Bone marrow aspirate smear; single-cell crop; 250×250.
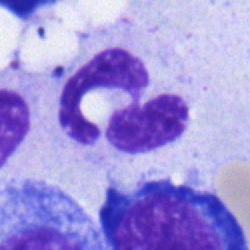 Neutrophil (segmented).